Bone marrow smear. Pappenheim-stained
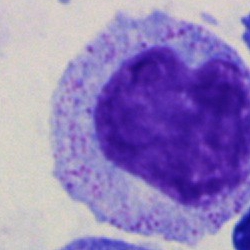 Specimen: bone marrow aspirate smear.
Morphological class: promyelocyte.